Bone marrow smear — 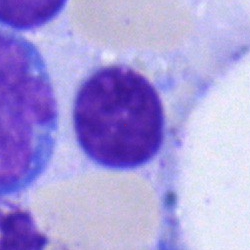 A lymphocyte.